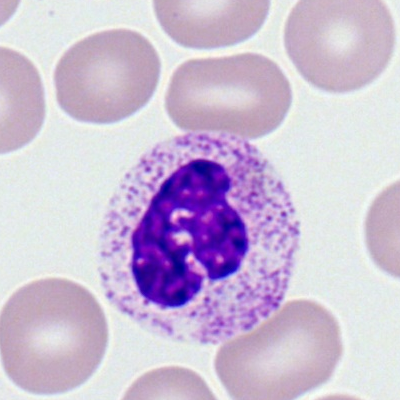

The cell shown is a neutrophil (segmented).